Bone marrow smear: 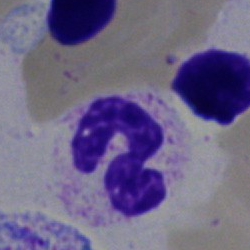 Specimen: bone marrow aspirate smear.
Cell: polymorphonuclear neutrophil.
Lineage: myeloid.